Bone marrow smear. Cropped around one cell.
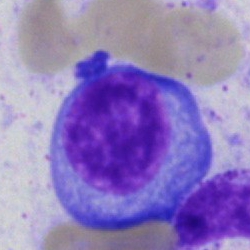This is a plasmacyte.